Bone marrow aspirate smear. Pappenheim-stained. Cell of interest centered in the field: 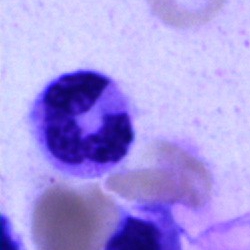Cell type = neutrophil (segmented).